Bone marrow aspirate smear. May-Grünwald-Giemsa/Pappenheim stain. 250×250:
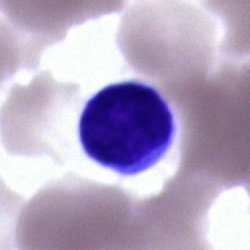Showing a lymphocyte.